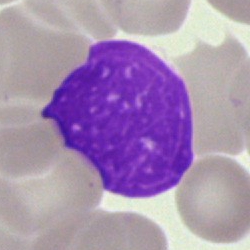Q: What is shown here?
A: This is an artifact.